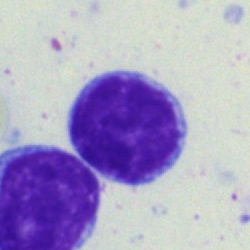
Specimen: bone marrow aspirate smear.
Classification: lymphocyte.
Lineage: lymphoid.